May-Grünwald-Giemsa stain. Bone marrow aspirate smear. 40× objective, oil immersion — 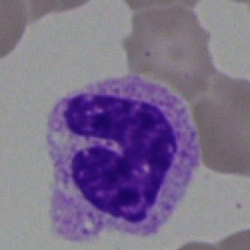 Classification = segmented neutrophil.